Bone marrow aspirate smear
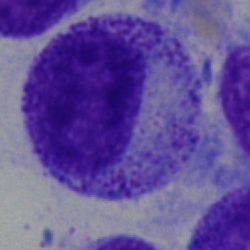
The cell type is promyelocyte.